Bone marrow aspirate smear
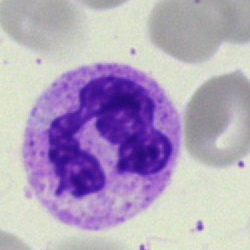

Q: What type of cell is this?
A: A polymorphonuclear neutrophil.